May-Grünwald-Giemsa/Pappenheim stain · bone marrow aspirate smear.
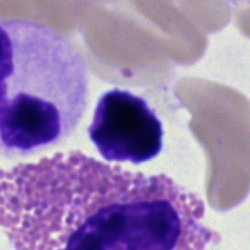

This is an artifact.